250 by 250 pixels. Bone marrow smear.
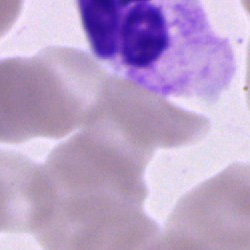
Cell: neutrophil (segmented).